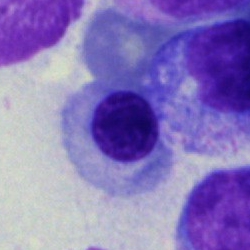Morphology → erythroblast.